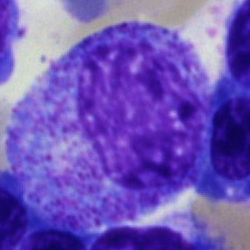Q: Identify the cell.
A: A plasma cell.